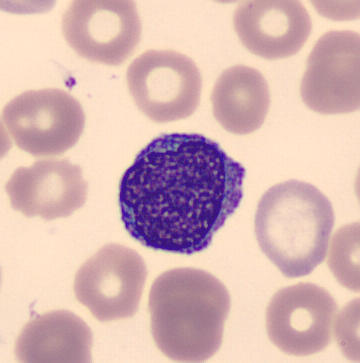Impression → monocyte.

Single-cell crop; peripheral blood smear.